May-Grünwald-Giemsa-stained · cell of interest centered in the field · peripheral blood film
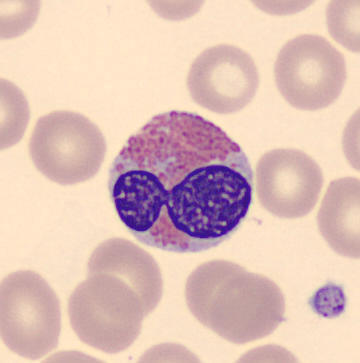 Q: Which cell type is shown here?
A: It is an eosinophil.